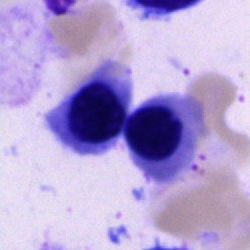
Classification — normoblast.